Bone marrow smear:
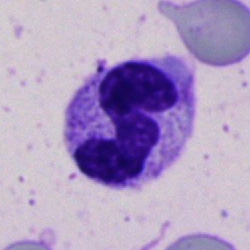

Q: Which cell type is shown here?
A: This is a segmented neutrophil.